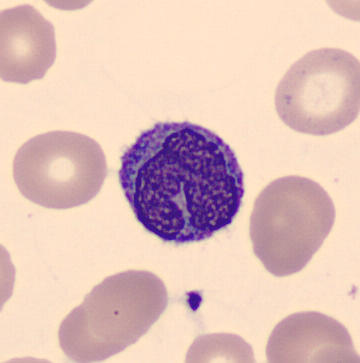Specimen: peripheral blood smear.
Cell: monocyte.